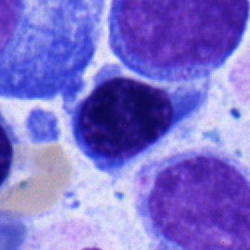Q: Which cell type is shown here?
A: This is a nucleated red blood cell.